Bone marrow smear; MGG-stained
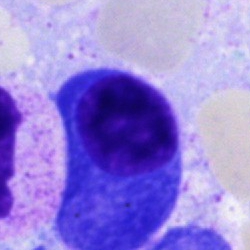Classification = plasma cell.